Bone marrow smear: 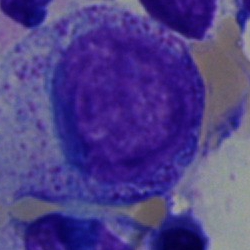 Specimen: bone marrow aspirate smear.
Morphological class: progranulocyte.
Lineage: myeloid.